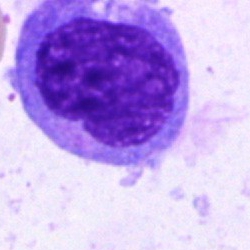
This is a monocyte.